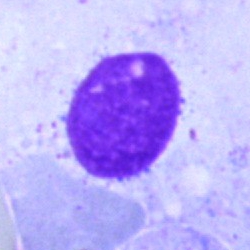 Morphology — artifact.